Cropped around one cell; 40× objective, oil immersion; bone marrow smear.
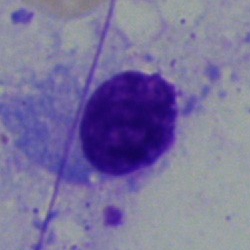

Cell — plasmacyte.